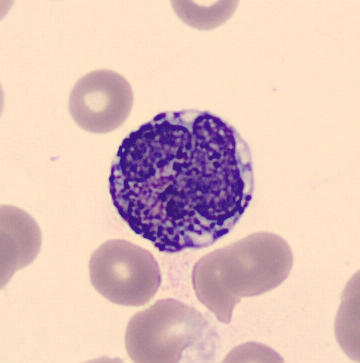Specimen: peripheral blood film.
Cell: basophilic granulocyte.